Bone marrow aspirate smear. 40× oil immersion:
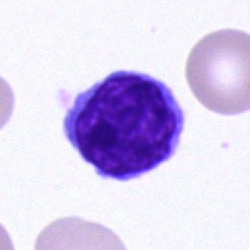
Classification — lymphocyte.